Bone marrow smear.
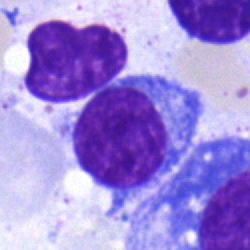

Plasmacyte.